May-Grünwald-Giemsa stain. Bone marrow smear: 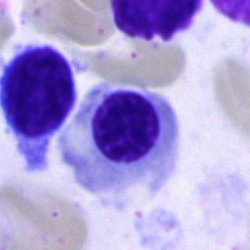This is an erythroblast.